Bone marrow aspirate smear; 250 by 250 pixels: 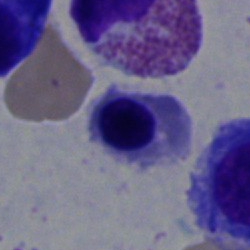 Cell at the center identified as an erythroblast.